Bone marrow smear · Pappenheim-stained · image size 250×250 — 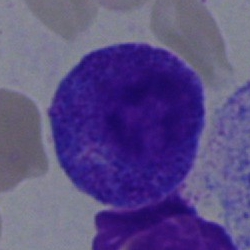
Impression → promyelocyte.